Field centered on one cell · bone marrow smear: 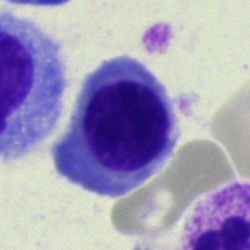

Morphology consistent with a nucleated red blood cell.